Cell of interest centered in the field. Bone marrow smear. May-Grünwald-Giemsa stain
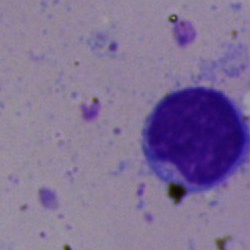

Q: What type of cell is this?
A: It is a lymphocyte.